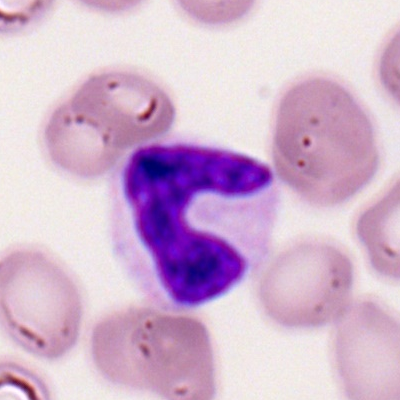

Single-cell crop from a peripheral blood smear: stab cell.